Romanowsky-type stain. Peripheral blood film: 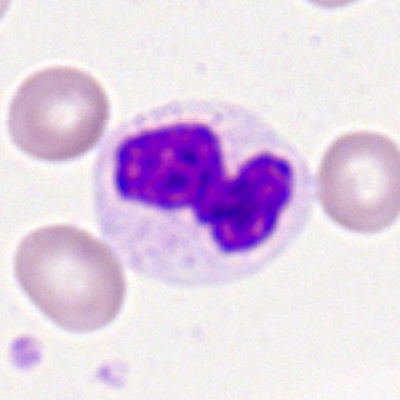

The cell shown is a polymorphonuclear neutrophil.